Bone marrow aspirate smear: 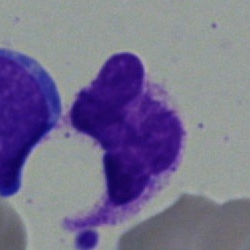Q: Which cell type is shown here?
A: It is a neutrophil (segmented).